Bone marrow aspirate smear: 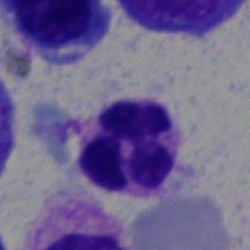Morphology consistent with a segmented neutrophil.